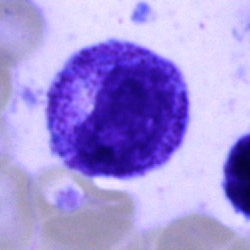
Morphological class — progranulocyte.